May-Grünwald-Giemsa stain. Bone marrow smear — 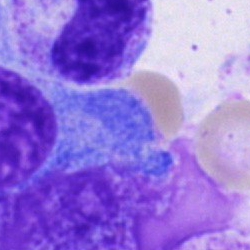
The classification is artifact.